Bone marrow aspirate smear — 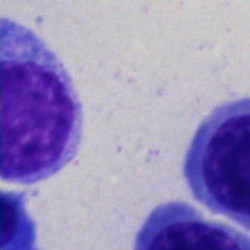
Specimen: bone marrow smear.
Cell type: unidentifiable cell.